Bone marrow smear · 250×250: 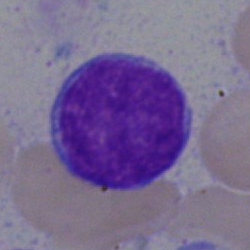Specimen: bone marrow aspirate smear.
Morphological class: lymphocyte.